Bone marrow smear
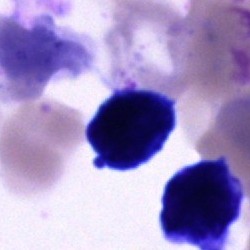

Impression — unidentifiable cell.